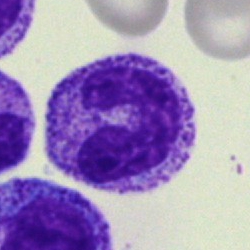

Morphology → neutrophil (band).